Bone marrow aspirate smear.
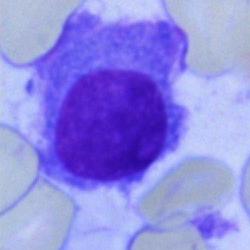
Showing a plasma cell.